Bone marrow aspirate smear. MGG-stained. 40× objective, oil immersion
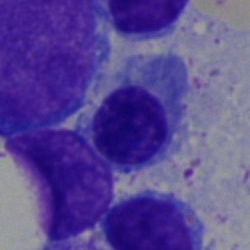

Cell — nucleated red cell.